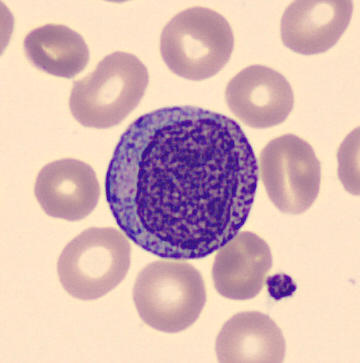A progranulocyte.

Image: Peripheral blood film.